May-Grünwald-Giemsa stain; 40× objective, oil immersion; bone marrow smear — 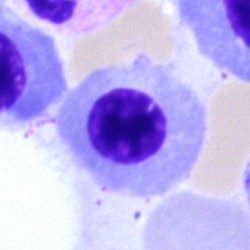 Cell: nucleated red cell.